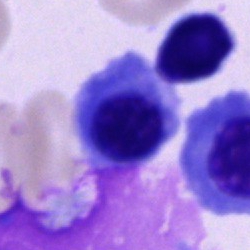

A lymphocyte on a bone marrow smear.